Bone marrow smear; brightfield, 40× oil-immersion objective.
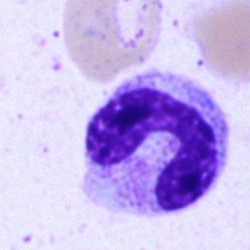Specimen: bone marrow aspirate smear.
Cell type: band-form neutrophil.
Lineage: myeloid.